Bone marrow aspirate smear:
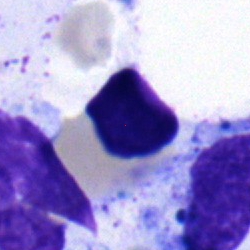
Morphological class = lymphocyte.